Bone marrow aspirate smear. May-Grünwald-Giemsa stain.
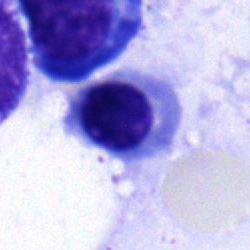Classification — nucleated red cell.